Bone marrow aspirate smear. 40× objective, oil immersion
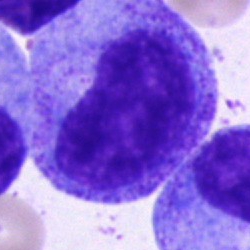

Morphological class — promyelocyte.